Bone marrow aspirate smear:
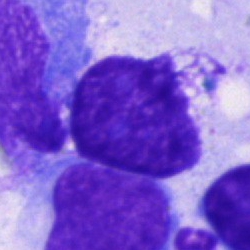Classification: artefact.